Bone marrow aspirate smear — 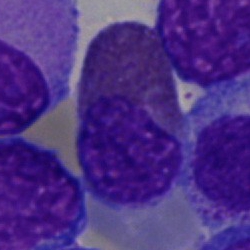Classification = eosinophilic granulocyte.